Peripheral blood film; Romanowsky-stained; field centered on one cell — 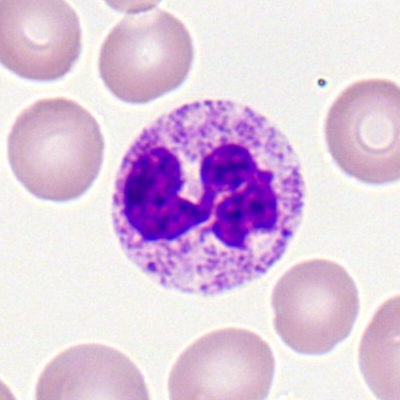

Classification: polymorphonuclear neutrophil.